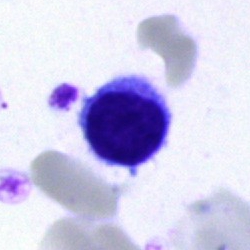 Morphological class: lymphocyte.